Bone marrow smear.
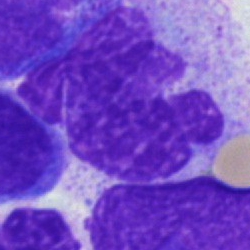
Morphological class = artefact.